40× objective, oil immersion; bone marrow smear; cropped around one cell.
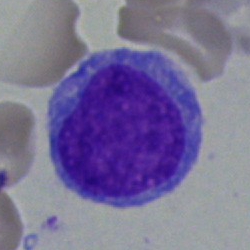 Blast.